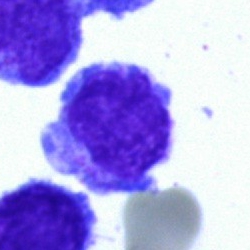A blast.